Bone marrow aspirate smear; brightfield microscopy, 40× oil immersion
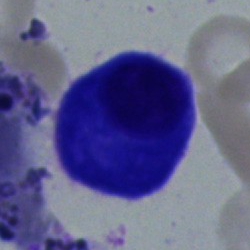

Morphology → plasma cell.